Bone marrow aspirate smear: 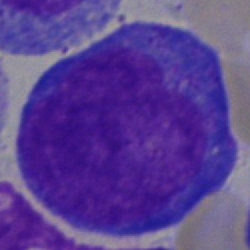

Specimen: bone marrow smear.
Classification: proerythroblast.
Lineage: erythroid.